Peripheral blood smear:
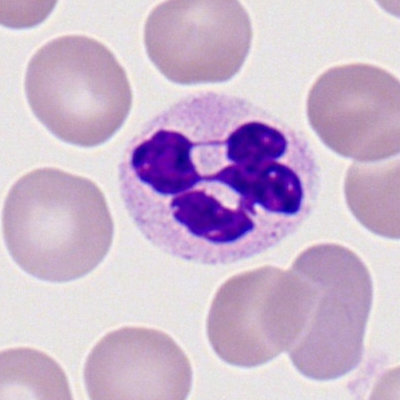Impression — neutrophil (segmented).